Bone marrow smear:
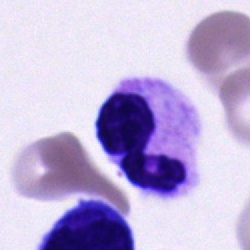 Morphology → segmented neutrophil.